Cropped around one cell · bone marrow aspirate smear.
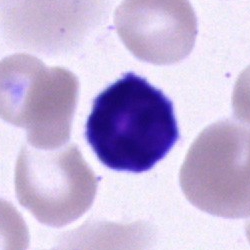
This is a lymphocyte.